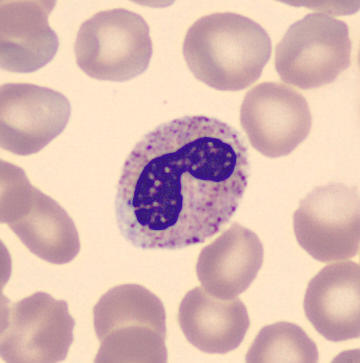
A stab cell. Peripheral blood smear; 360×363.